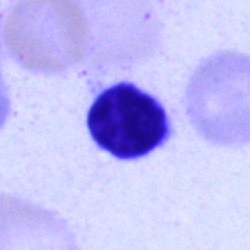
The morphological class is lymphocyte.